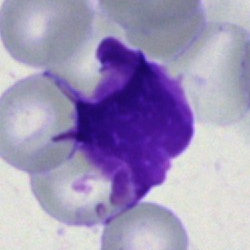 {"cell_type": "artefact"}